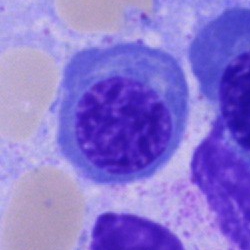 Bone marrow aspirate smear, cell at the center — nucleated red blood cell.